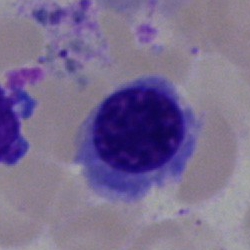

Morphology consistent with a nucleated red blood cell.